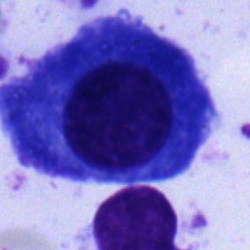 Specimen: bone marrow smear.
Cell: plasmacyte.
Lineage: lymphoid.